Bone marrow aspirate smear:
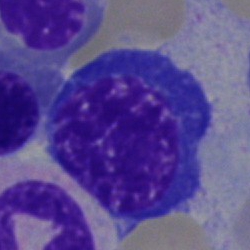

This is a normoblast.